Bone marrow aspirate smear — 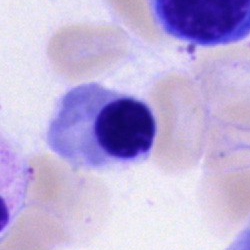
Showing a normoblast.